MGG-stained. Bone marrow smear.
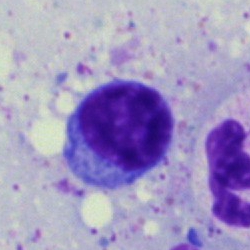Specimen: bone marrow smear.
Classification: lymphocyte.